Bone marrow smear; image size 250×250:
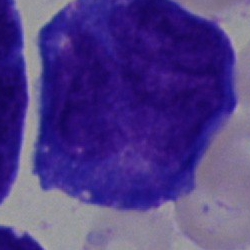

The cell is blast.